Bone marrow smear — 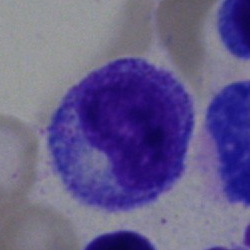Morphology consistent with a progranulocyte.